Bone marrow smear:
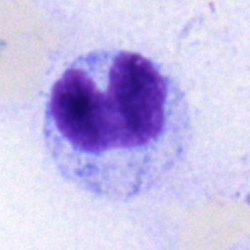{"cell_type": "neutrophil (band)"}